Bone marrow smear:
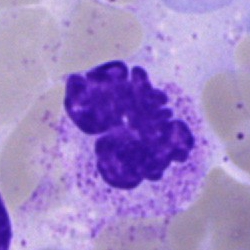
Showing a polymorphonuclear neutrophil.